Bone marrow aspirate smear; cell of interest centered in the field; 250×250 px.
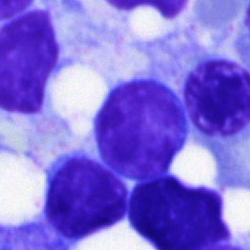 The cell shown is a lymphocyte.